MGG-stained; cropped around one cell; bone marrow smear: 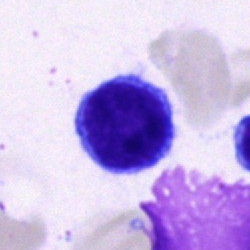
The morphological class is lymphocyte.